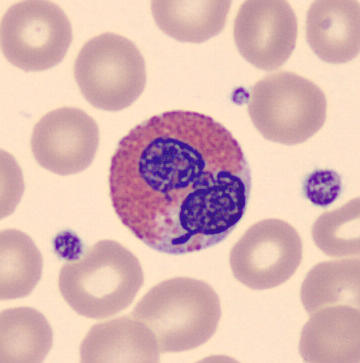Acquisition: MGG stain; peripheral blood smear.

Morphology consistent with an eosinophil.